40× objective, oil immersion · bone marrow smear: 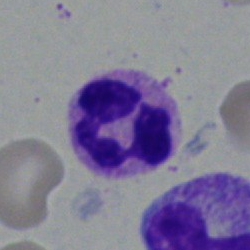

{"cell_type": "segmented neutrophil", "lineage": "myeloid"}